Bone marrow smear:
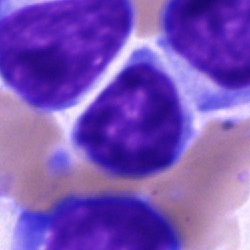
Classification — lymphocyte.